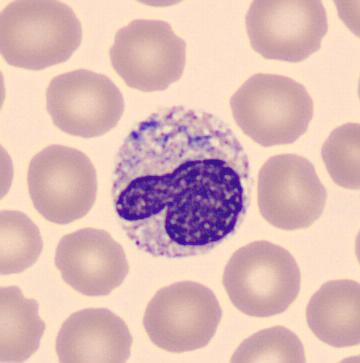 Cell at the center identified as a band-form neutrophil.
Acquisition: Peripheral blood smear · May-Grünwald-Giemsa-stained.